40× oil immersion; cropped around one cell; bone marrow aspirate smear.
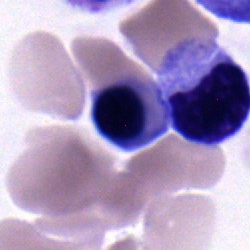

The cell is normoblast.